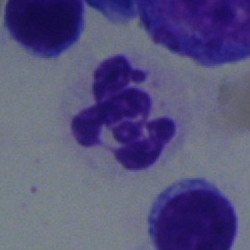 A polymorphonuclear neutrophil.